250×250; single-cell crop; bone marrow aspirate smear
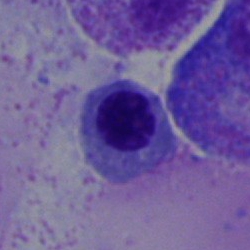

Cell = normoblast.